Bone marrow aspirate smear: 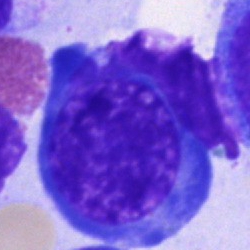Cell type — nucleated red cell.